Bone marrow aspirate smear · cropped around one cell
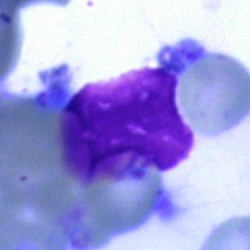 Q: What is shown here?
A: Artifact.